250×250 px. Bone marrow smear. Brightfield microscopy, 40× oil immersion:
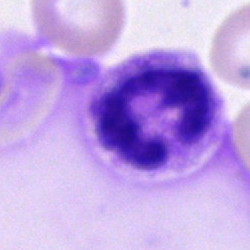
Specimen: bone marrow smear.
Cell: segmented neutrophil.